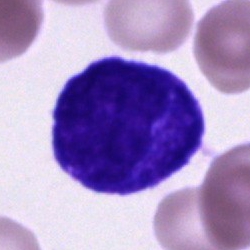
Bone marrow smear showing an unidentifiable cell.